Single-cell crop · bone marrow aspirate smear · 250 by 250 pixels
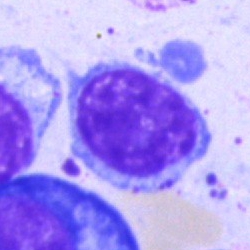{"cell_type": "lymphocyte", "lineage": "lymphoid"}